Bone marrow smear
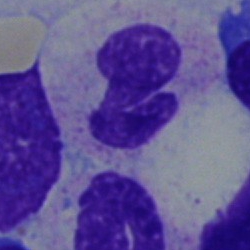

Q: What type of cell is this?
A: This is a band neutrophil.